Bone marrow aspirate smear. Field centered on one cell — 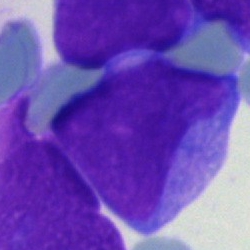

The cell shown is a blast.